Brightfield microscopy, 40× oil immersion · bone marrow aspirate smear · cell of interest centered in the field.
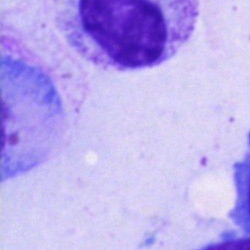Specimen: bone marrow aspirate smear.
Morphological class: polymorphonuclear neutrophil.